Bone marrow smear.
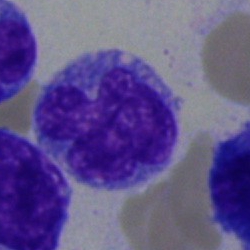

Morphological class = monocyte.